Bone marrow aspirate smear
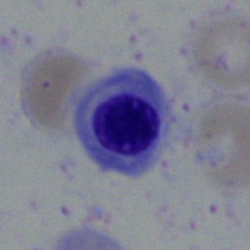Morphology → normoblast.